Pappenheim-stained; bone marrow aspirate smear — 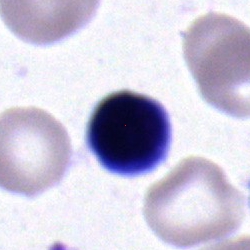 Q: Which cell type is shown here?
A: It is a lymphocyte.